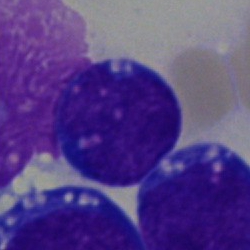 Q: What is shown here?
A: This is a blast cell.